Bone marrow smear. Cropped around one cell — 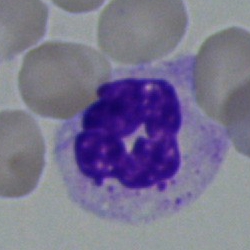Morphology consistent with a neutrophil (segmented).